Bone marrow aspirate smear:
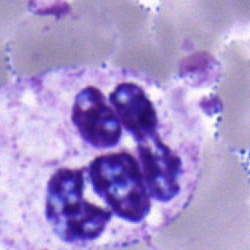This is a polymorphonuclear neutrophil.